Image size 400×400; peripheral blood film.
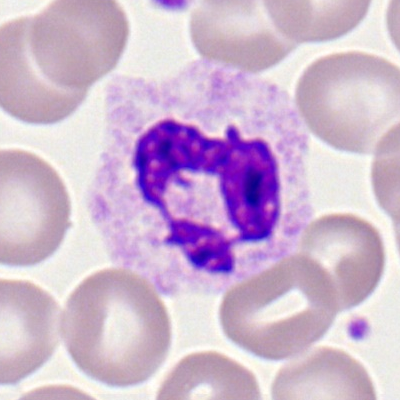Q: What type of cell is this?
A: Segmented neutrophil.